Peripheral blood smear.
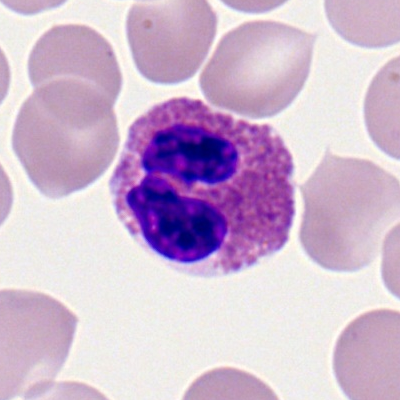

Classification: eosinophilic granulocyte.